Brightfield, 40× oil-immersion objective · bone marrow smear:
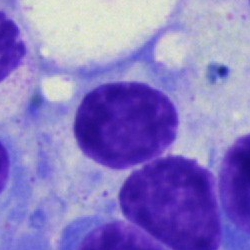 Specimen: bone marrow smear.
Cell type: artifact.